Bone marrow aspirate smear; MGG-stained; 250×250
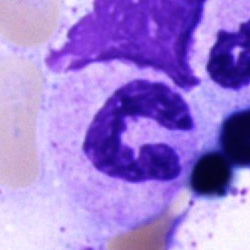
Specimen: bone marrow aspirate smear.
Morphological class: polymorphonuclear neutrophil.
Lineage: myeloid.